40× objective, oil immersion. Bone marrow aspirate smear. May-Grünwald-Giemsa/Pappenheim stain
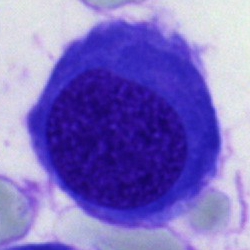
Specimen: bone marrow aspirate smear.
Morphological class: normoblast.